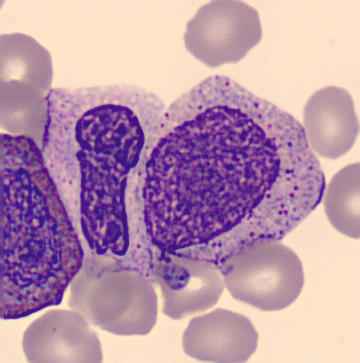

Metamyelocyte.

Peripheral blood smear · 360×363.